Bone marrow aspirate smear; 250×250 px
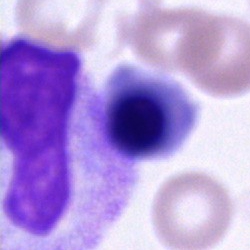The classification is nucleated red blood cell.